Bone marrow aspirate smear · 250 by 250 pixels: 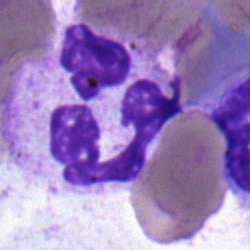

This is a neutrophil (segmented).